Bone marrow aspirate smear.
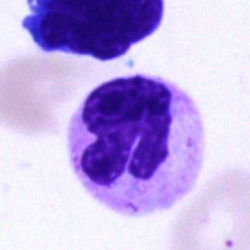
This is a neutrophil (segmented).